Bone marrow smear
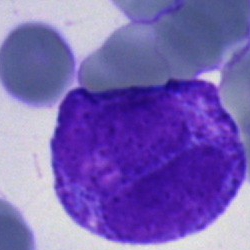Q: Which cell type is shown here?
A: This is a blast.